Bone marrow smear:
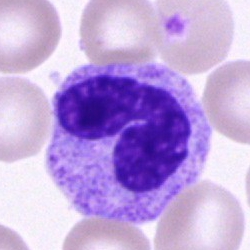

Segmented neutrophil.